250×250 px; bone marrow aspirate smear
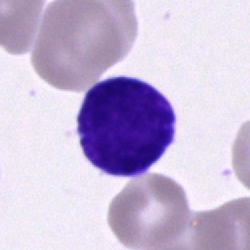

Morphological class: lymphocyte.